Bone marrow aspirate smear — 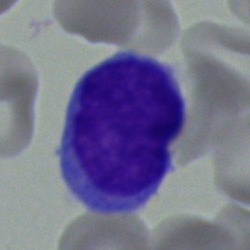The cell type is blast.